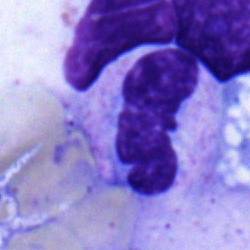Q: Identify the cell.
A: A segmented neutrophil.